Bone marrow aspirate smear · field centered on one cell: 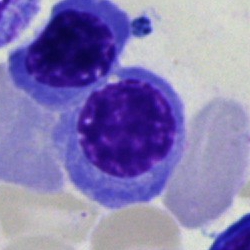

{"cell_type": "nucleated red cell", "lineage": "erythroid"}